Bone marrow smear
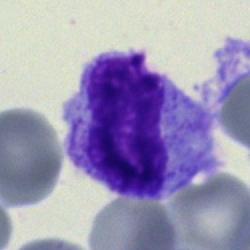Specimen: bone marrow aspirate smear.
Cell type: myelocyte.
Lineage: myeloid.